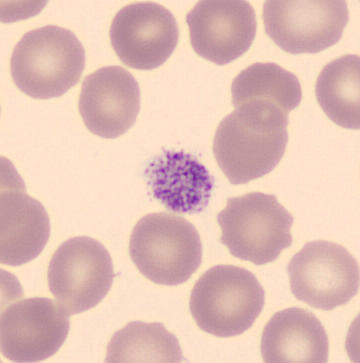

Showing a platelet. Peripheral blood smear.